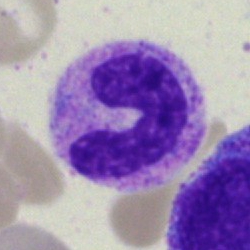 Morphological class = stab cell.